Bone marrow smear. Pappenheim-stained. Single-cell crop
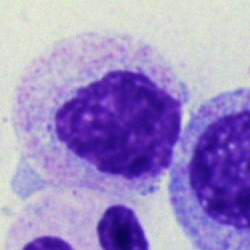

Morphological class — myelocyte.